Bone marrow smear: 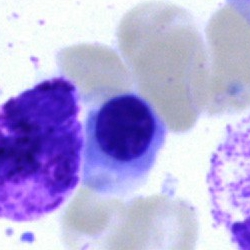Q: What type of cell is this?
A: This is a normoblast.